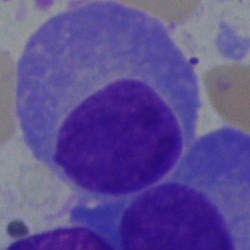

Specimen: bone marrow aspirate smear.
Cell: plasmacyte.
Lineage: lymphoid.